Bone marrow aspirate smear
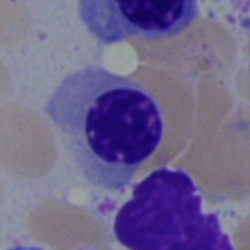
Morphology consistent with a normoblast.